Bone marrow aspirate smear:
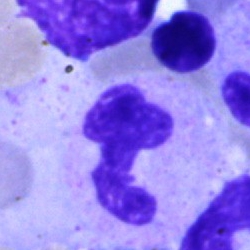

Morphological class = segmented neutrophil.